Bone marrow smear.
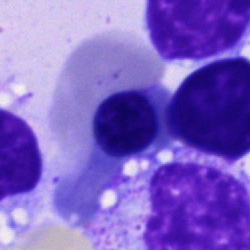
Cell type: normoblast.